Single-cell crop · 250 by 250 pixels · bone marrow aspirate smear: 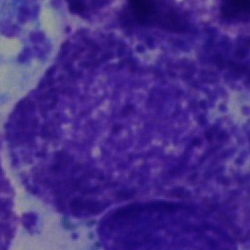Specimen: bone marrow aspirate smear.
Cell: other cell.